Bone marrow aspirate smear: 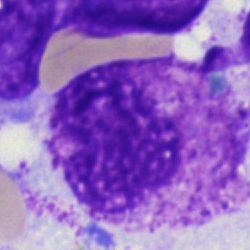
Q: What is shown here?
A: An artifact.